Bone marrow aspirate smear:
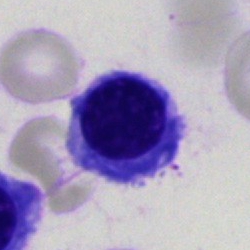
Q: What is the morphological classification of this cell?
A: An erythroblast.